Single-cell crop; bone marrow smear; MGG-stained.
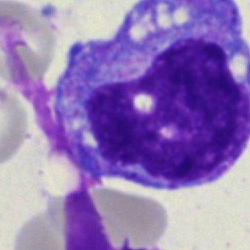

Morphology → monocyte.